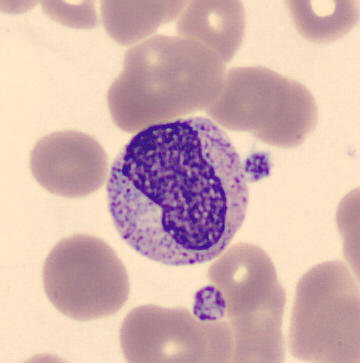

Cell type: metamyelocyte. Image: 360 by 363 pixels; peripheral blood smear.